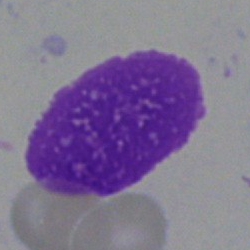

An artefact.